Peripheral blood film.
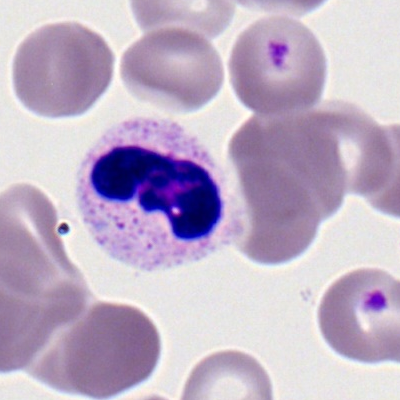 Morphology consistent with a polymorphonuclear neutrophil.